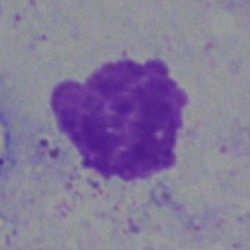
Specimen: bone marrow aspirate smear.
Morphological class: artefact.